Bone marrow smear · cell of interest centered in the field · brightfield microscopy, 40× oil immersion.
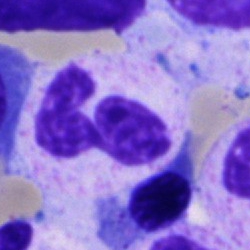
Specimen: bone marrow smear.
Classification: neutrophil (segmented).
Lineage: myeloid.